Bone marrow smear — 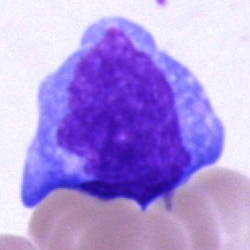 Cell: blast.